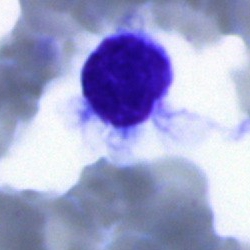Q: What is shown here?
A: A lymphocyte.